Peripheral blood smear; May-Grünwald-Giemsa-stained; 360×363:
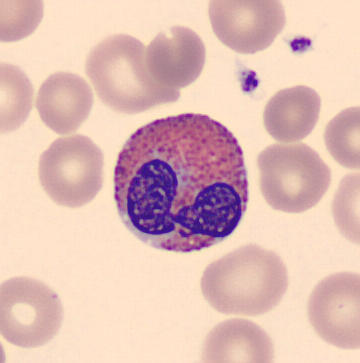
Cell = eosinophilic granulocyte.